Bone marrow smear:
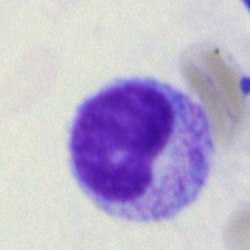Cell type = metamyelocyte.